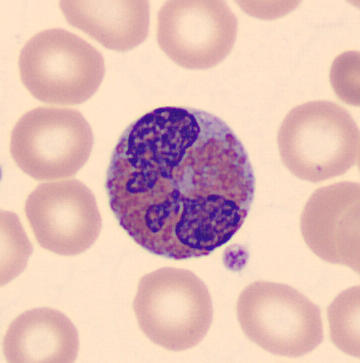 Acquisition: Peripheral blood smear; MGG stain. Cell at the center identified as an eosinophilic granulocyte.